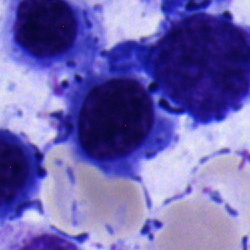Morphology consistent with a nucleated red blood cell.